Bone marrow smear — 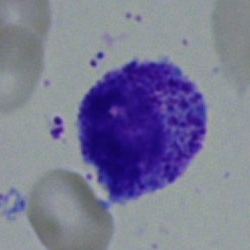Cell type: myelocyte.